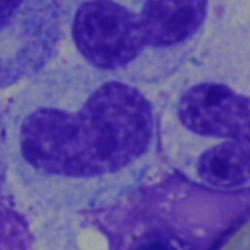

{"cell_type": "metamyelocyte"}